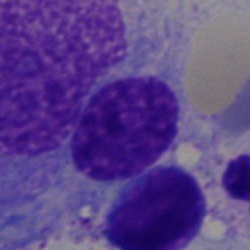 Specimen: bone marrow aspirate smear.
Cell type: lymphocyte.
Lineage: lymphoid.